Bone marrow aspirate smear.
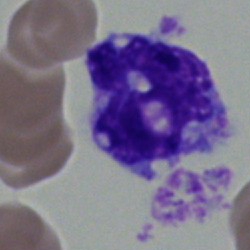

The classification is monocyte.